Bone marrow smear:
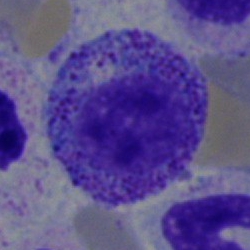Morphology consistent with a progranulocyte.